Bone marrow aspirate smear: 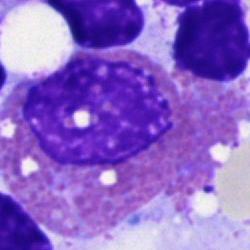The cell shown is an eosinophil.